Bone marrow smear.
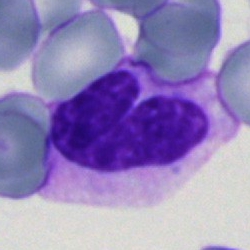
Cell at the center identified as a segmented neutrophil.